Pappenheim-stained; single-cell crop; bone marrow aspirate smear — 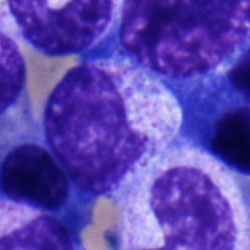Showing a metamyelocyte.